Single-cell crop · bone marrow smear: 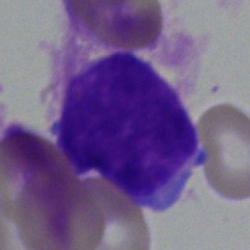Cell type: blast.